Bone marrow smear. May-Grünwald-Giemsa stain:
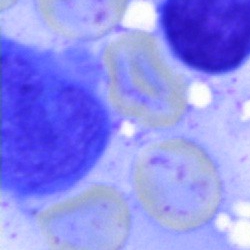

Q: What is shown here?
A: An artefact.